Bone marrow aspirate smear.
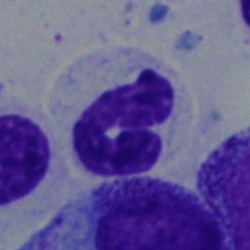Showing a band-form neutrophil.